Bone marrow smear — 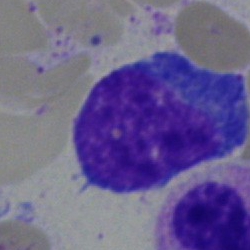 The cell type is proerythroblast.